Brightfield microscopy, 40× oil immersion; bone marrow smear
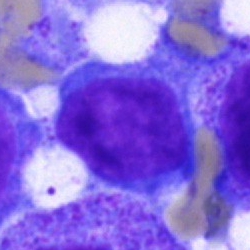
This is a blast cell.